Bone marrow smear:
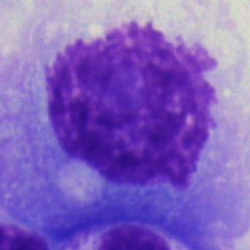Cell type: artefact.